Cell of interest centered in the field · peripheral blood smear:
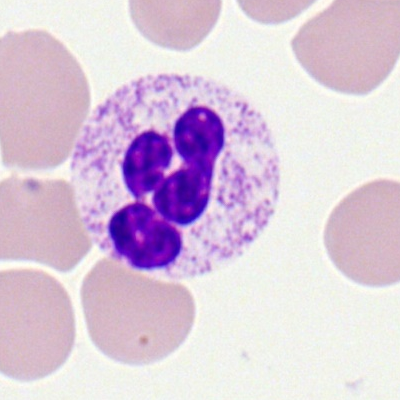
Morphology consistent with a polymorphonuclear neutrophil.